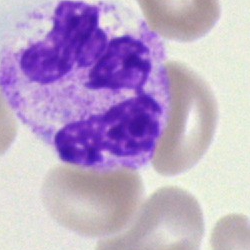
Single-cell crop from a bone marrow smear: polymorphonuclear neutrophil.